Bone marrow smear. MGG-stained. 250×250 px
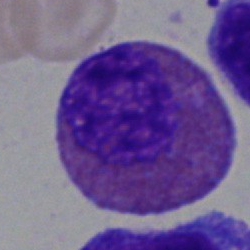
Q: What type of cell is this?
A: An eosinophil.